Bone marrow aspirate smear · brightfield, 40× oil-immersion objective: 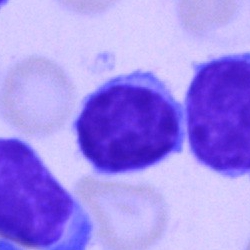Cell at the center identified as a lymphocyte.